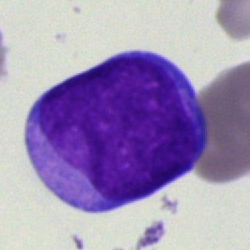 Q: What type of cell is this?
A: Blast.